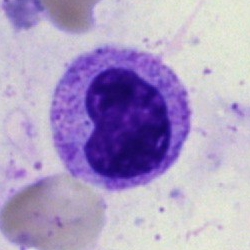 Q: What cell is this?
A: This is a metamyelocyte.